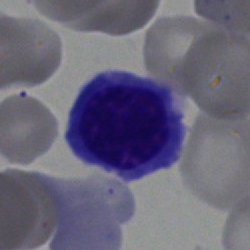

Q: What is the morphological classification of this cell?
A: This is a normoblast.